Bone marrow aspirate smear:
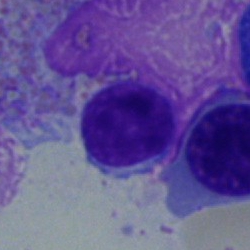
Q: What type of cell is this?
A: A lymphocyte.